Bone marrow aspirate smear.
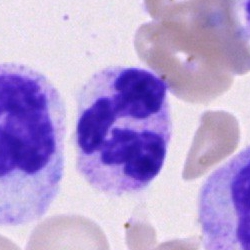 Specimen: bone marrow aspirate smear.
Morphological class: segmented neutrophil.